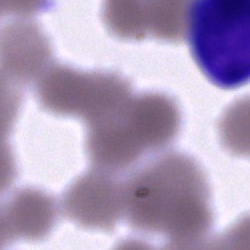The morphological class is artifact.